Bone marrow smear.
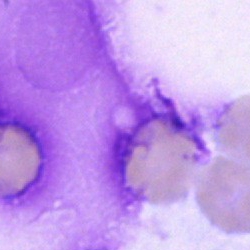
Impression — artifact.